Bone marrow smear: 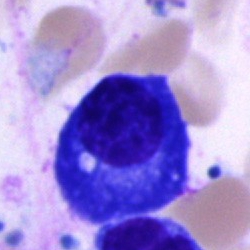 A plasmacyte.